Bone marrow smear.
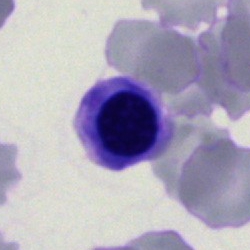 A nucleated red blood cell.